Bone marrow aspirate smear
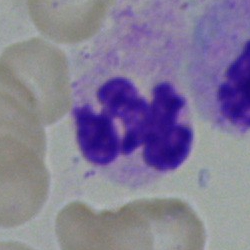 Impression — neutrophil (segmented).